Bone marrow aspirate smear.
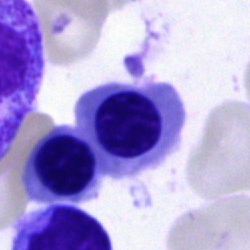
Morphological class = normoblast.